Bone marrow smear — 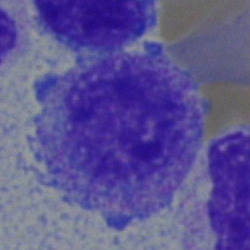Impression — myelocyte.